MGG-stained; bone marrow aspirate smear.
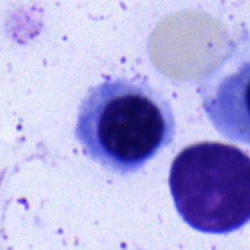
Morphology consistent with an erythroblast.